Peripheral blood film.
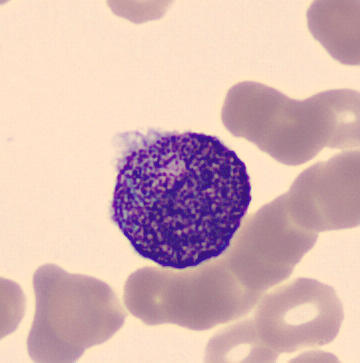 Morphological class = promyelocyte.